Bone marrow aspirate smear:
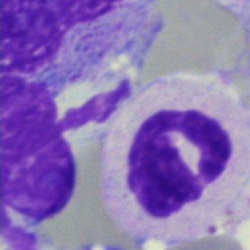Q: What is the morphological classification of this cell?
A: This is a segmented neutrophil.